Field centered on one cell; bone marrow smear: 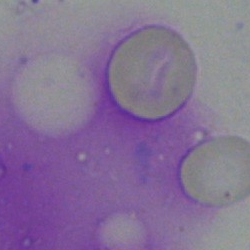
Classification — artifact.